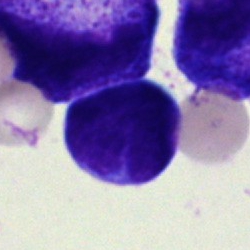 Specimen: bone marrow smear.
Morphological class: lymphocyte.